40× objective, oil immersion. Bone marrow smear. Single-cell crop:
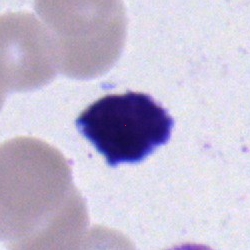Q: What is the morphological classification of this cell?
A: This is a lymphocyte.